Peripheral blood film. Cell of interest centered in the field. Image size 400×400: 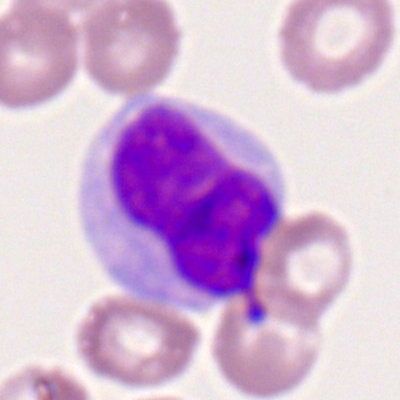

Classification = monocyte.